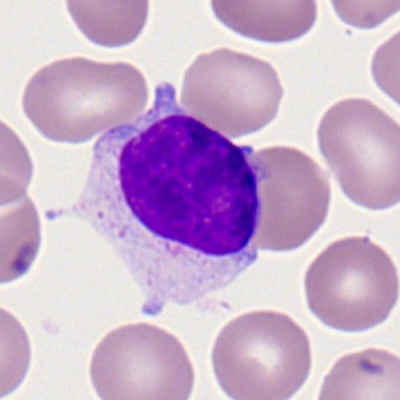The classification is typical lymphocyte.